Bone marrow aspirate smear: 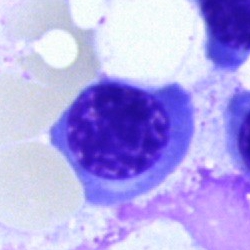The cell is normoblast.